Peripheral blood film
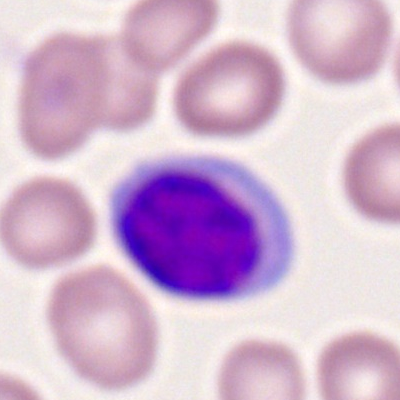
Morphology consistent with a typical lymphocyte.